Bone marrow aspirate smear.
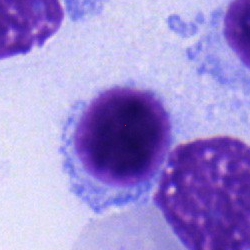
A lymphocyte.